Bone marrow aspirate smear:
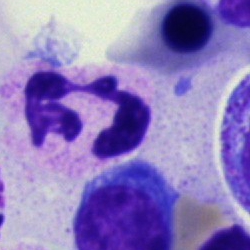

This is a neutrophil (segmented).